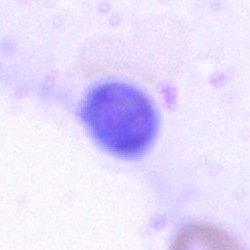 The classification is artefact.